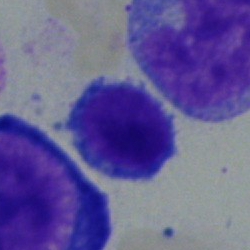
The cell is lymphocyte.